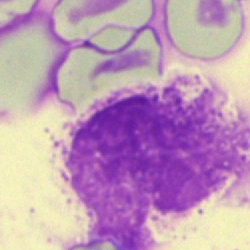 This is an artefact.